Bone marrow aspirate smear — 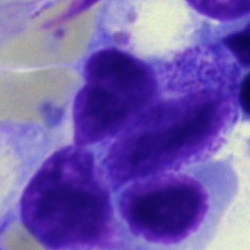 Morphology consistent with an artifact.